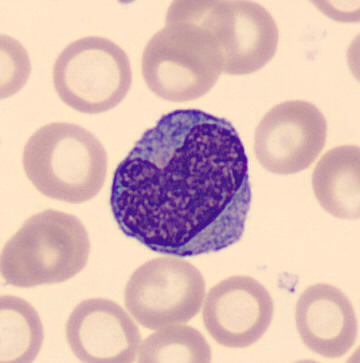

Specimen: peripheral blood film.
Morphological class: monocyte.
Lineage: myeloid.